Bone marrow aspirate smear; brightfield, 40× oil-immersion objective — 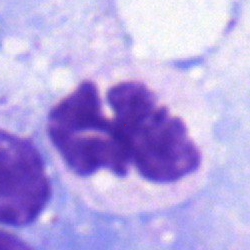
Polymorphonuclear neutrophil.